Peripheral blood smear; field centered on one cell — 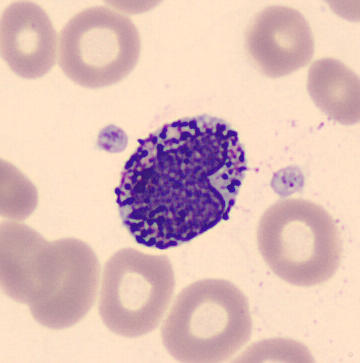

Showing a basophilic granulocyte.